Bone marrow smear:
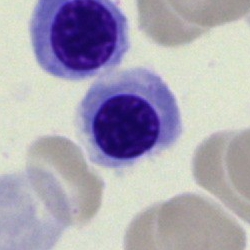 Morphology → erythroblast.